Bone marrow aspirate smear. 250×250 px: 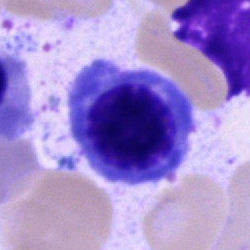 Q: Identify the cell.
A: Nucleated red blood cell.